Bone marrow aspirate smear.
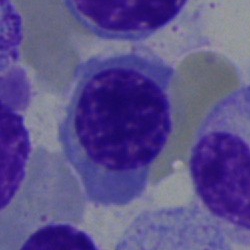 Impression → erythroblast.